250×250 · bone marrow aspirate smear
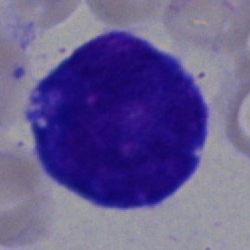
Impression → blast cell.